Field centered on one cell · bone marrow aspirate smear: 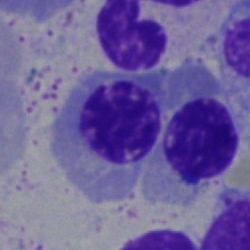
Morphology → nucleated red cell.